Bone marrow aspirate smear.
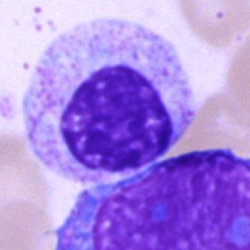Myelocyte.